May-Grünwald-Giemsa/Pappenheim stain · bone marrow smear
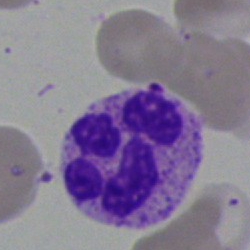

Classification = segmented neutrophil.